Peripheral blood film
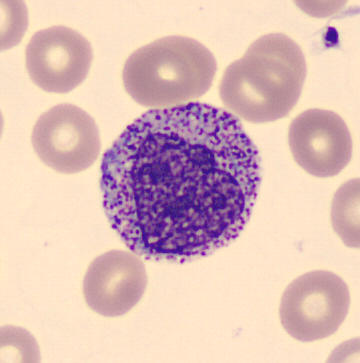
A myelocyte.